Bone marrow smear · field centered on one cell · 40× oil immersion: 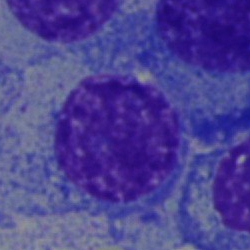

Morphological class = plasma cell.